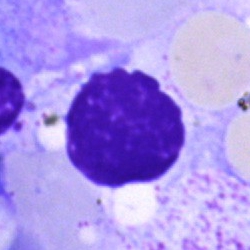 Single-cell crop from a bone marrow smear: artifact.